Peripheral blood smear · single-cell crop
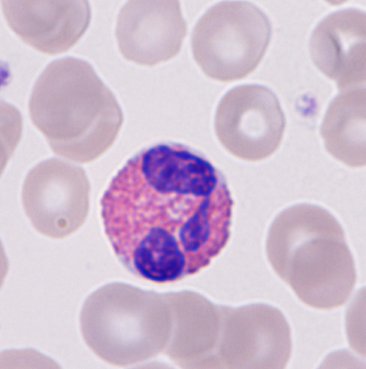

Q: What cell is this?
A: Eosinophil.